250×250. Bone marrow smear: 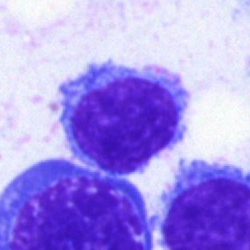 Showing a lymphocyte.